Bone marrow aspirate smear.
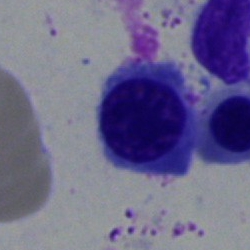

Normoblast.